Bone marrow aspirate smear.
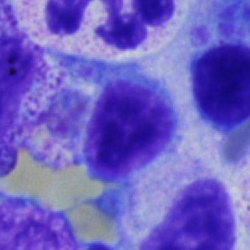 The cell type is lymphocyte.